Bone marrow aspirate smear: 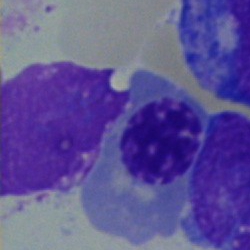
Impression → erythroblast.